Bone marrow smear.
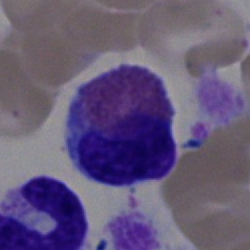
The cell shown is an eosinophil.